Bone marrow smear: 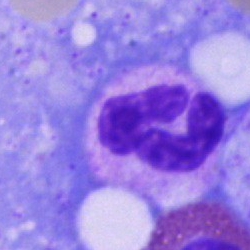Showing a segmented neutrophil.